Bone marrow smear · May-Grünwald-Giemsa stain:
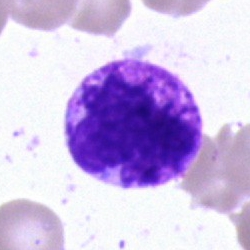Cell = basophil.